Bone marrow aspirate smear
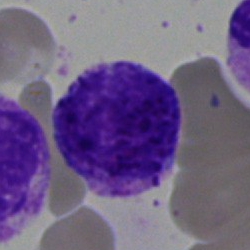The cell shown is a basophil.